Pappenheim-stained · brightfield microscopy, 40× oil immersion · bone marrow aspirate smear: 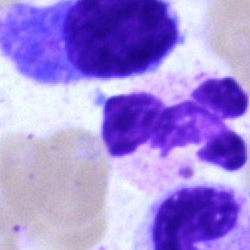 Cell type — segmented neutrophil.